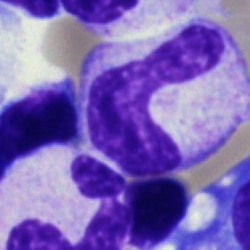

Q: Identify the cell.
A: It is a band neutrophil.